May-Grünwald-Giemsa/Pappenheim stain. 250×250. Bone marrow smear
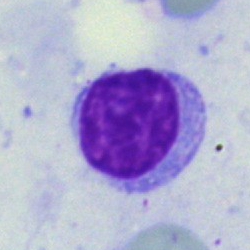

Morphology consistent with a lymphocyte.